400×400. Peripheral blood film: 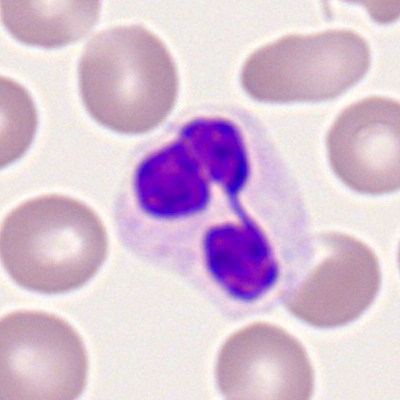 Specimen: peripheral blood smear.
Classification: polymorphonuclear neutrophil.